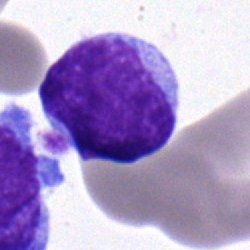 Cell: blast.